Cropped around one cell · bone marrow aspirate smear.
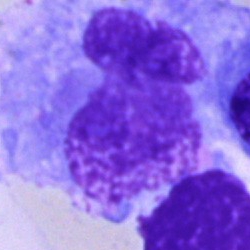 Q: What cell is this?
A: An unidentifiable cell.